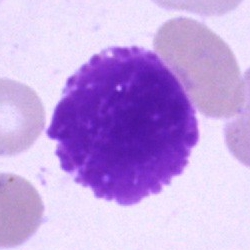

{"cell_type": "artefact"}